Image size 250×250 · bone marrow smear
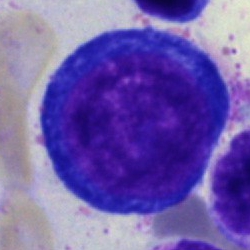
Cell type — pronormoblast.